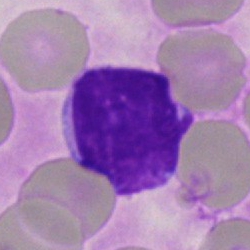Artifact.